Bone marrow aspirate smear:
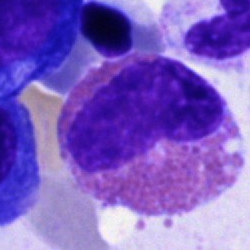

Eosinophil.